Bone marrow smear; May-Grünwald-Giemsa stain: 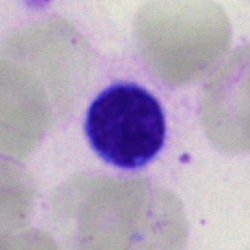Cell — lymphocyte.